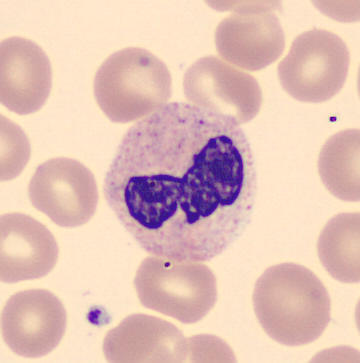

Acquisition: Peripheral blood film · 360×363.
Cell: segmented neutrophil.